May-Grünwald-Giemsa stain · bone marrow aspirate smear
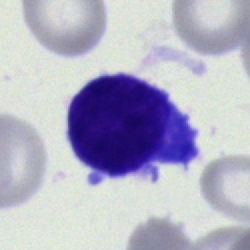 Cell at the center identified as a blast.